Brightfield microscopy, 40× oil immersion; bone marrow aspirate smear:
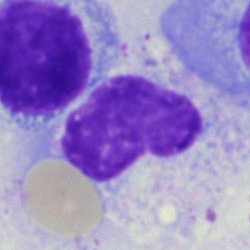Cell: metamyelocyte.